Brightfield microscopy, 40× oil immersion · bone marrow smear
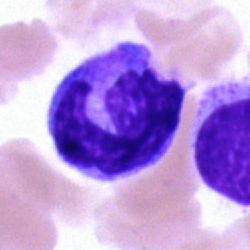

Morphology consistent with a monocyte.